Peripheral blood smear — 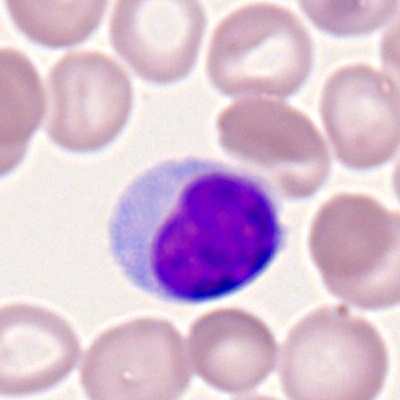Specimen: peripheral blood film.
Classification: lymphocyte.
Lineage: lymphoid.